Bone marrow smear — 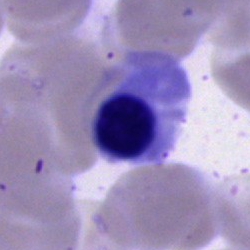
Q: What is the morphological classification of this cell?
A: Nucleated red blood cell.